Bone marrow aspirate smear; brightfield microscopy, 40× oil immersion: 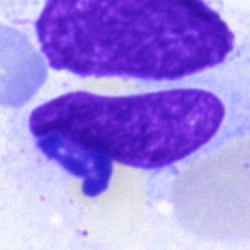
Classification — artefact.